Bone marrow smear:
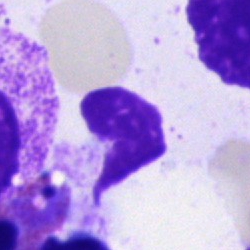

Cell: artifact.